Peripheral blood smear — 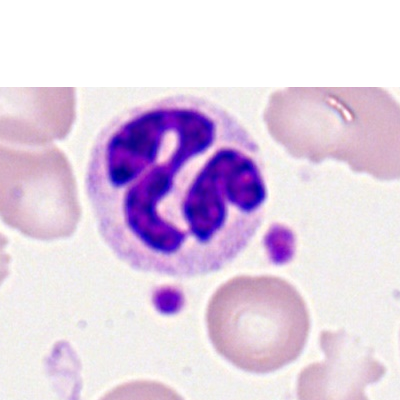
Showing a polymorphonuclear neutrophil.